Pappenheim-stained · bone marrow aspirate smear — 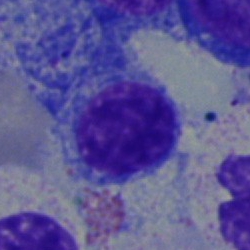

Specimen: bone marrow smear.
Cell type: plasma cell.
Lineage: lymphoid.